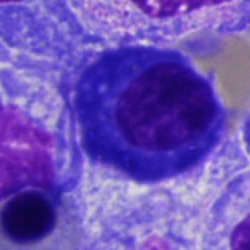
Specimen: bone marrow smear.
Morphological class: plasma cell.
Lineage: lymphoid.